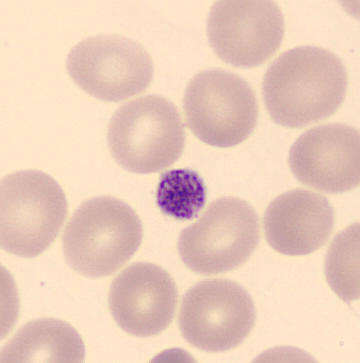Preparation: Peripheral blood film. The morphological class is platelet (thrombocyte).